Peripheral blood film
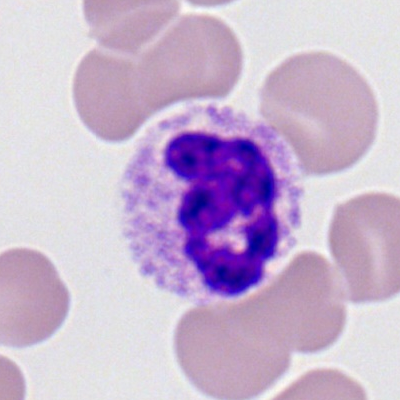
Morphological class: segmented neutrophil.